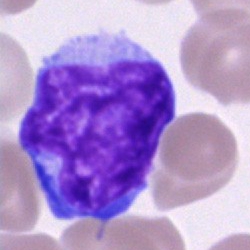
Cell type = blast cell.